Bone marrow smear — 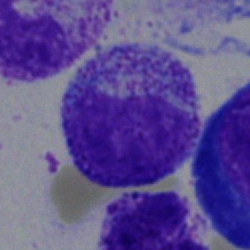Cell type — myelocyte.